Pappenheim-stained; bone marrow aspirate smear.
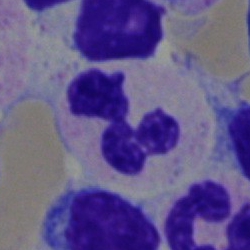 The classification is polymorphonuclear neutrophil.